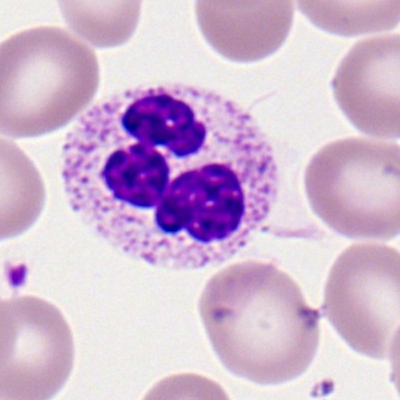The cell shown is a segmented neutrophil.